Bone marrow aspirate smear
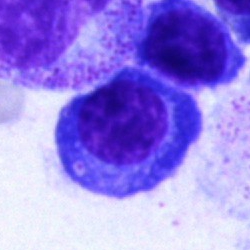
Plasma cell.